Bone marrow aspirate smear. Single-cell crop:
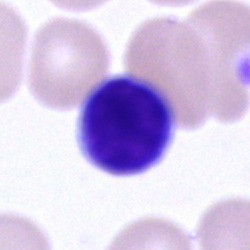 Specimen: bone marrow smear.
Morphological class: lymphocyte.
Lineage: lymphoid.